Peripheral blood smear.
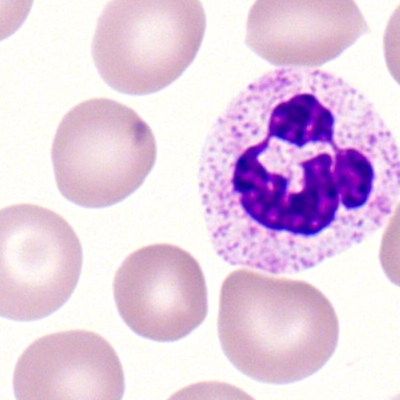

Cell = polymorphonuclear neutrophil.